MGG-stained · bone marrow aspirate smear
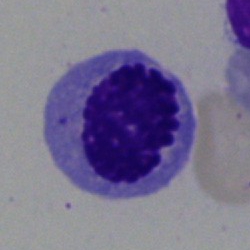 Q: What is shown here?
A: A normoblast.